Bone marrow smear
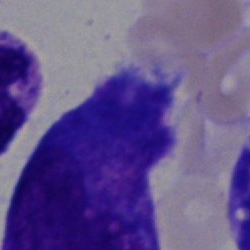 {"cell_type": "blast"}